Peripheral blood film: 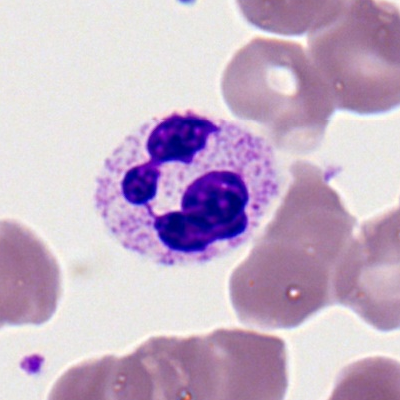

Morphology — segmented neutrophil.